Bone marrow smear · brightfield, 40× oil-immersion objective: 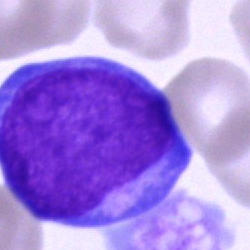 The classification is blast.